Bone marrow aspirate smear
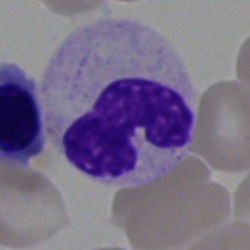Q: What cell is this?
A: Band neutrophil.